Bone marrow smear · 250×250 px: 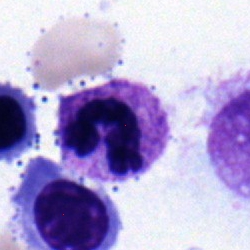Morphology consistent with a stab cell.